Bone marrow smear.
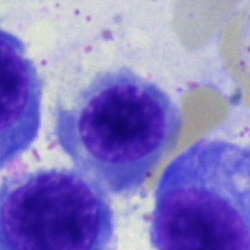 Morphological class = normoblast.